Bone marrow aspirate smear.
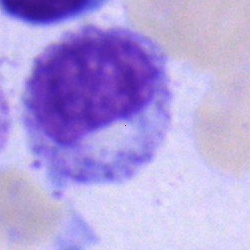 The cell type is myelocyte.